Bone marrow aspirate smear
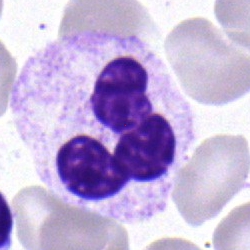
Q: What type of cell is this?
A: It is a polymorphonuclear neutrophil.